Bone marrow smear: 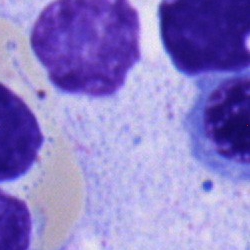 This is an erythroblast.